Bone marrow smear · 250 by 250 pixels — 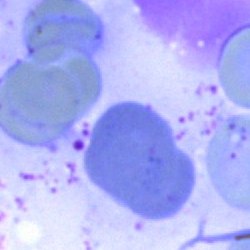

Specimen: bone marrow aspirate smear.
Cell type: artifact.